250×250 px · bone marrow smear.
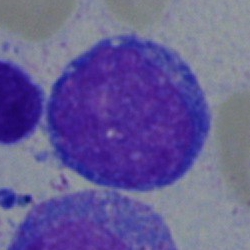 Blast.